Bone marrow smear
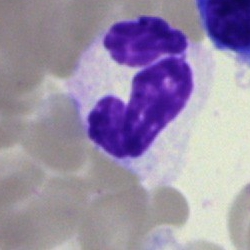

Cell: segmented neutrophil.